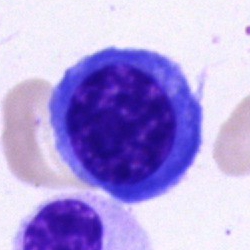 A nucleated red cell.